May-Grünwald-Giemsa stain. Bone marrow aspirate smear
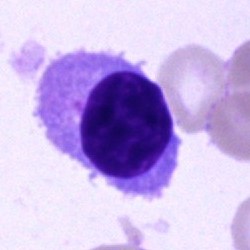

Showing an unidentifiable cell.